Peripheral blood smear:
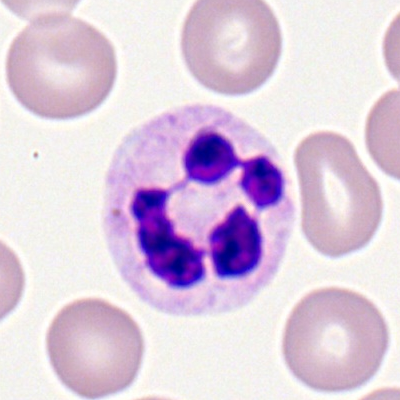 Morphological class — polymorphonuclear neutrophil.